Romanowsky stain; peripheral blood film
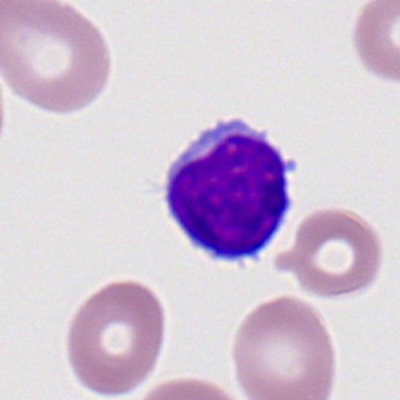

Morphological class — lymphocyte.